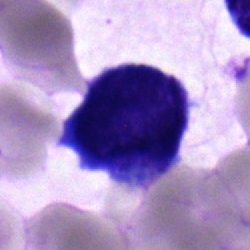
Single-cell crop from a bone marrow smear: blast.